Image size 250×250; bone marrow aspirate smear; single-cell crop — 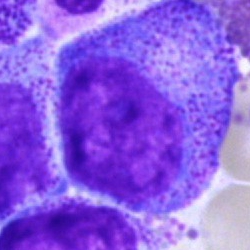

Impression → progranulocyte.